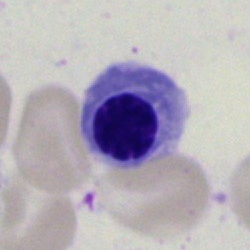
Impression — nucleated red blood cell.